Brightfield, 40× oil-immersion objective. Bone marrow smear:
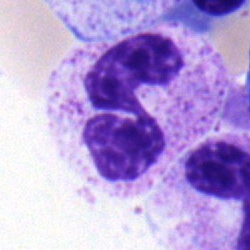
Classification — segmented neutrophil.